Bone marrow aspirate smear — 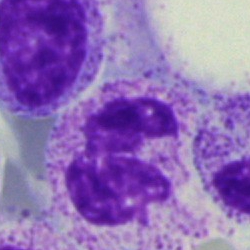

Q: What type of cell is this?
A: This is a segmented neutrophil.